Bone marrow smear. Pappenheim-stained — 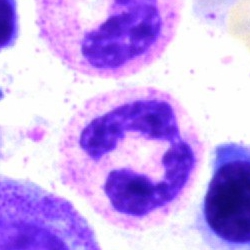
Showing a segmented neutrophil.